Pappenheim-stained; bone marrow smear — 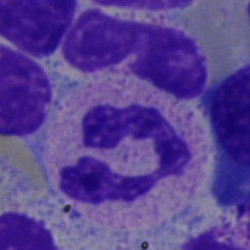 Specimen: bone marrow aspirate smear.
Morphological class: neutrophil (segmented).
Lineage: myeloid.